Bone marrow smear
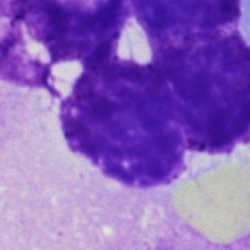Classification — artifact.